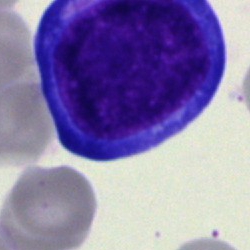

Morphology consistent with a pronormoblast.